250 by 250 pixels · 40× oil immersion · bone marrow aspirate smear:
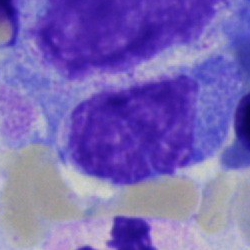 Impression → blast.